Peripheral blood film
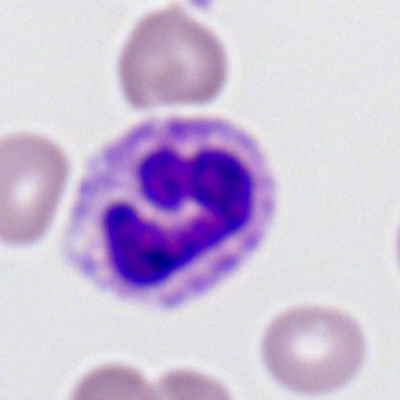
{"cell_type": "neutrophil (segmented)", "lineage": "myeloid"}